Bone marrow smear — 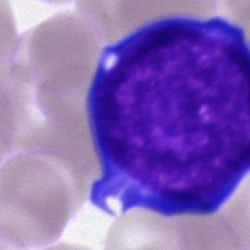 Cell type: proerythroblast.